Bone marrow smear.
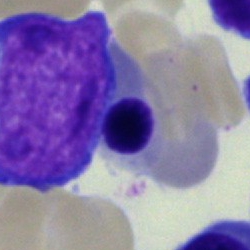Q: Identify the cell.
A: Eosinophil.